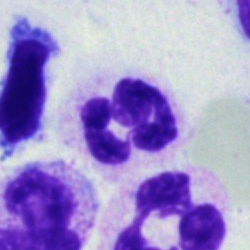

Q: What is the morphological classification of this cell?
A: A polymorphonuclear neutrophil.